May-Grünwald-Giemsa stain. Brightfield, 40× oil-immersion objective. Bone marrow aspirate smear: 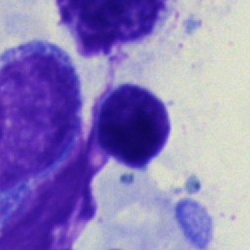
Cell = lymphocyte.